Bone marrow aspirate smear:
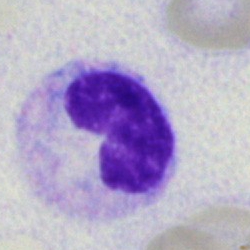
Band neutrophil.